Pappenheim-stained; brightfield, 40× oil-immersion objective; bone marrow smear
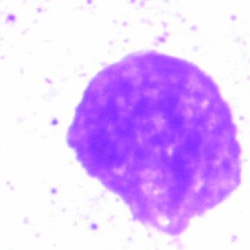

Morphological class = artefact.